Bone marrow smear: 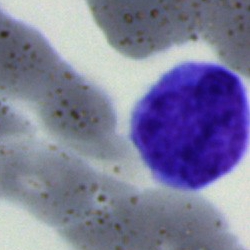 Classification: artefact.